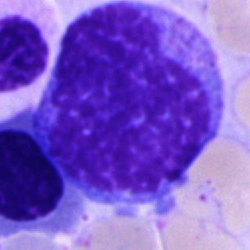

Cell = progranulocyte.